Bone marrow smear; brightfield microscopy, 40× oil immersion; May-Grünwald-Giemsa stain: 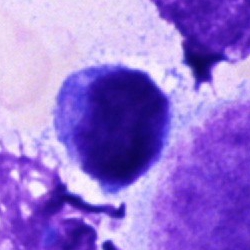

The cell type is blast.